Cropped around one cell; bone marrow aspirate smear — 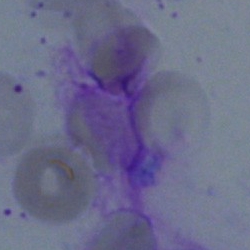 Artifact.